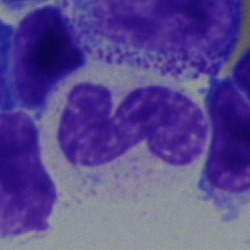 The cell is band neutrophil.